Bone marrow aspirate smear
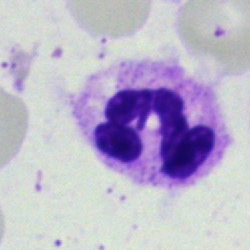
Q: What cell is this?
A: A segmented neutrophil.